Peripheral blood film: 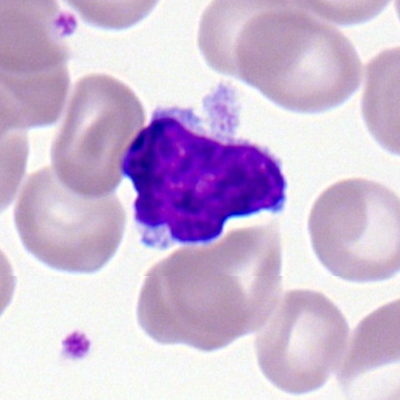

A typical lymphocyte.